Bone marrow aspirate smear — 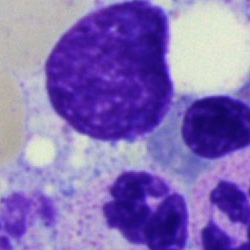 Morphological class = polymorphonuclear neutrophil.